Bone marrow aspirate smear: 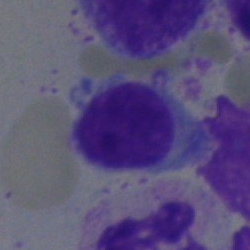

A lymphocyte.